Bone marrow aspirate smear — 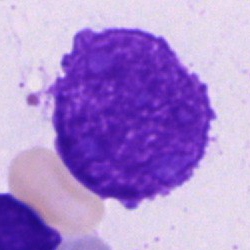 Artefact.